Pappenheim-stained; bone marrow smear
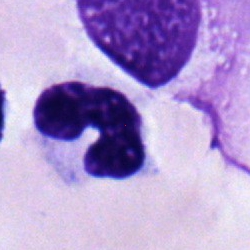 A neutrophil (band).